Bone marrow aspirate smear: 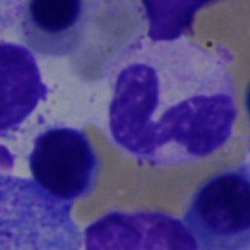Specimen: bone marrow smear.
Cell: polymorphonuclear neutrophil.
Lineage: myeloid.